Bone marrow smear; May-Grünwald-Giemsa/Pappenheim stain; 250×250.
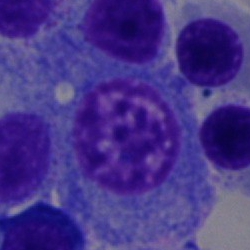
Specimen: bone marrow aspirate smear.
Morphological class: plasmacyte.
Lineage: lymphoid.